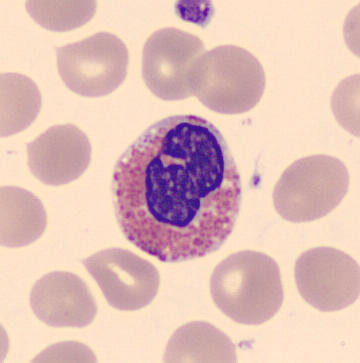 Specimen: peripheral blood film.
Classification: eosinophil.

Image: 360×363 px.